MGG-stained; brightfield microscopy, 40× oil immersion; bone marrow smear — 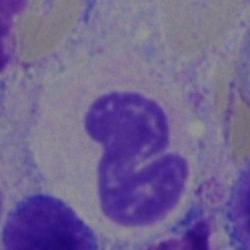
Specimen: bone marrow smear.
Cell: band neutrophil.
Lineage: myeloid.